Bone marrow smear; MGG-stained:
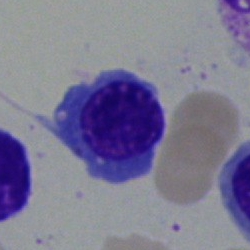The cell shown is a normoblast.